Bone marrow aspirate smear:
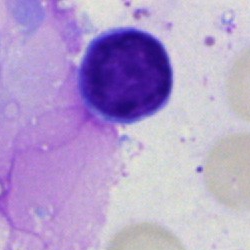

Q: Which cell type is shown here?
A: It is a lymphocyte.